Peripheral blood smear: 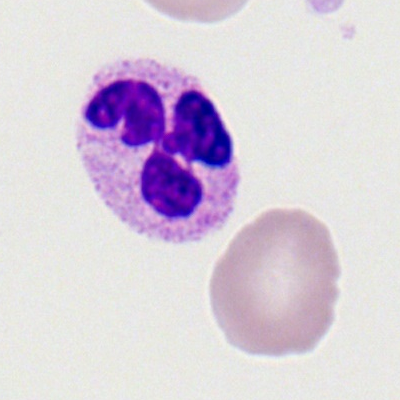

Cell at the center identified as a segmented neutrophil.